Peripheral blood smear: 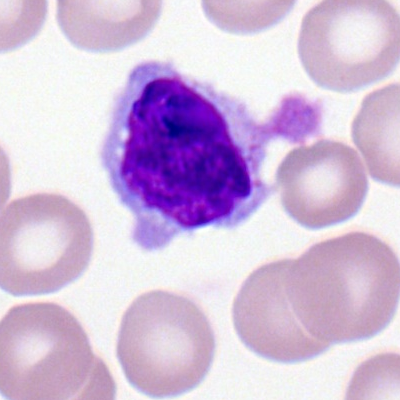
Q: What cell is this?
A: It is a typical lymphocyte.